Bone marrow smear; 250×250 px; May-Grünwald-Giemsa stain — 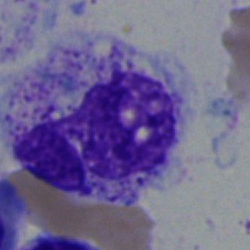

The cell shown is a neutrophil (segmented).